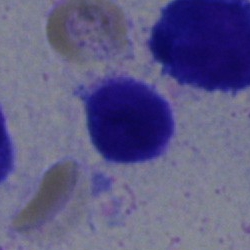

Q: What cell is this?
A: It is a lymphocyte.